250×250 px · bone marrow smear: 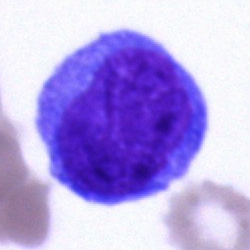 Q: Identify the cell.
A: Blast cell.